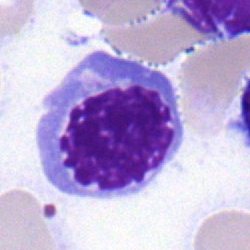 Q: What type of cell is this?
A: This is a nucleated red cell.